Bone marrow aspirate smear.
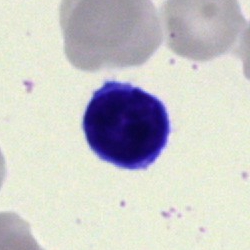

Specimen: bone marrow aspirate smear.
Classification: lymphocyte.